Bone marrow smear: 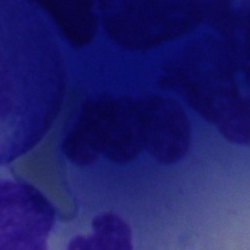
Morphological class = artefact.